Bone marrow smear; cropped around one cell; Pappenheim-stained.
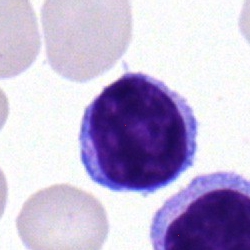

Lymphocyte.